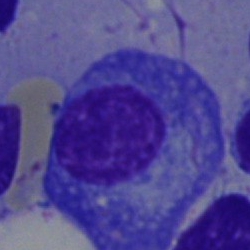This is a plasmacyte.